Bone marrow smear.
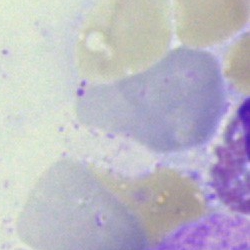
Q: What is shown here?
A: This is an artefact.